Bone marrow aspirate smear · 250×250 px.
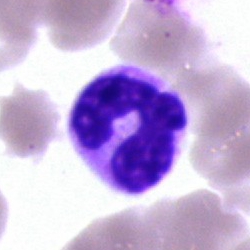
The cell is neutrophil (segmented).